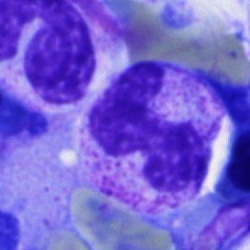

{"cell_type": "stab cell", "lineage": "myeloid"}